250×250 · single-cell crop · bone marrow aspirate smear — 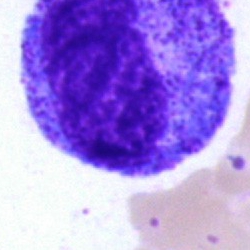 Classification — promyelocyte.